Image size 360×363 · peripheral blood film:
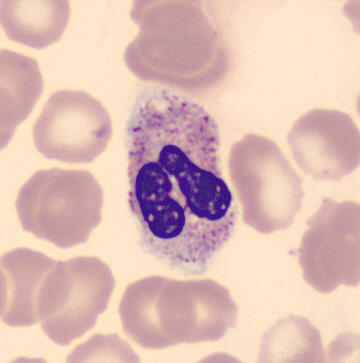 The cell shown is a polymorphonuclear neutrophil.